Bone marrow smear. 250 by 250 pixels: 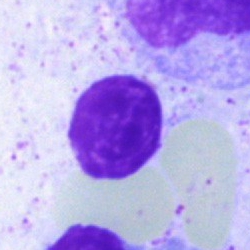
Morphology consistent with an artefact.